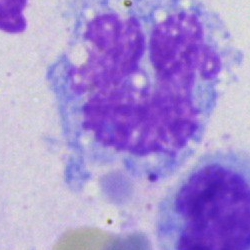 Cell type: monocyte.